Bone marrow aspirate smear — 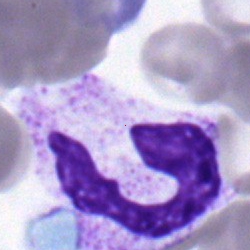Morphology → segmented neutrophil.